Bone marrow smear
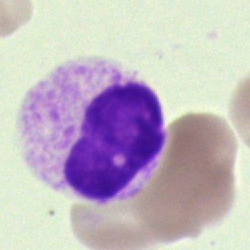
Specimen: bone marrow aspirate smear.
Morphological class: artifact.